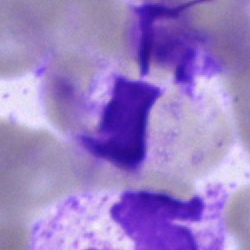 Classification: unidentifiable cell.